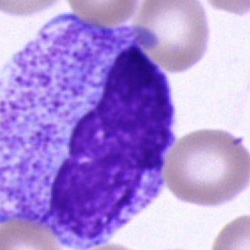
Impression — promyelocyte.